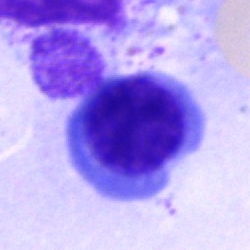Bone marrow aspirate smear, cell at the center — nucleated red blood cell.